Bone marrow smear · May-Grünwald-Giemsa stain
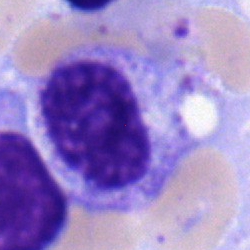 The cell shown is a myelocyte.